Cropped around one cell · 400×400 px · peripheral blood smear:
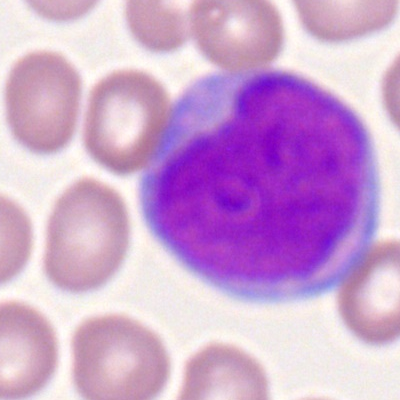
Specimen: peripheral blood smear.
Morphological class: myeloid blast.
Lineage: myeloid.